May-Grünwald-Giemsa stain. Bone marrow smear. Image size 250×250: 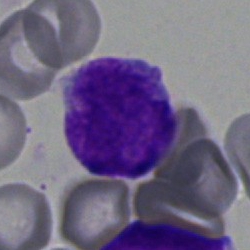 {"cell_type": "lymphocyte"}